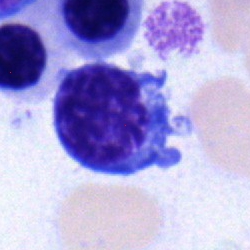 Q: Which cell type is shown here?
A: A lymphocyte.